Cropped around one cell; bone marrow smear:
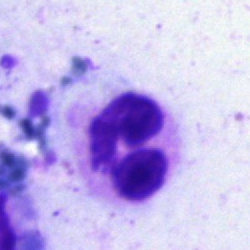Cell at the center identified as a segmented neutrophil.